Bone marrow smear; May-Grünwald-Giemsa stain; 40× oil immersion: 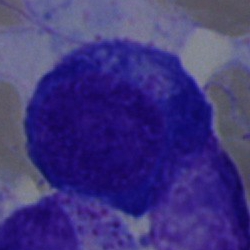
Q: Which cell type is shown here?
A: A nucleated red blood cell.